Field centered on one cell; bone marrow smear:
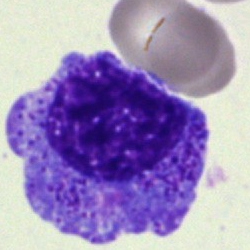Q: What cell is this?
A: This is a promyelocyte.